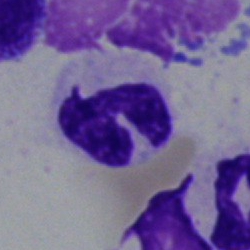
A segmented neutrophil on a bone marrow smear.